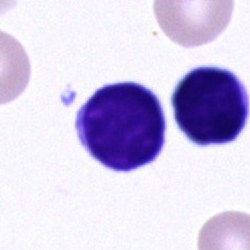
Q: What type of cell is this?
A: A lymphocyte.